Bone marrow aspirate smear
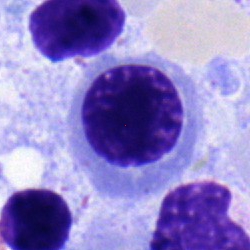 Morphology — erythroblast.